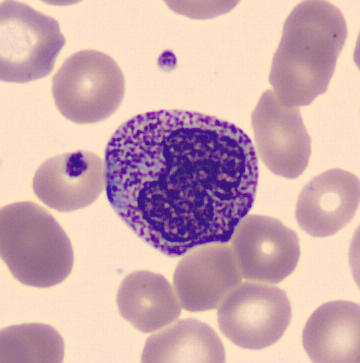

This is a metamyelocyte.

Image: Peripheral blood smear.